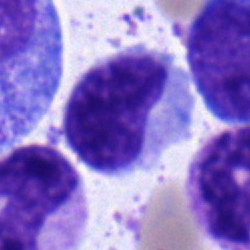 Morphology — metamyelocyte.